Bone marrow aspirate smear: 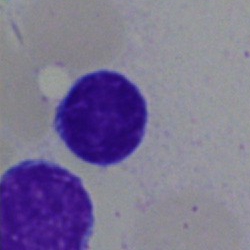
Morphology consistent with a lymphocyte.